Bone marrow aspirate smear · image size 250×250:
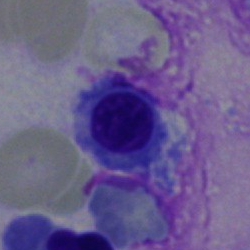

Showing a nucleated red cell.